Bone marrow aspirate smear; 250×250 px.
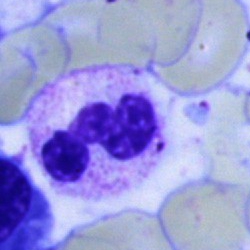Specimen: bone marrow smear.
Classification: segmented neutrophil.